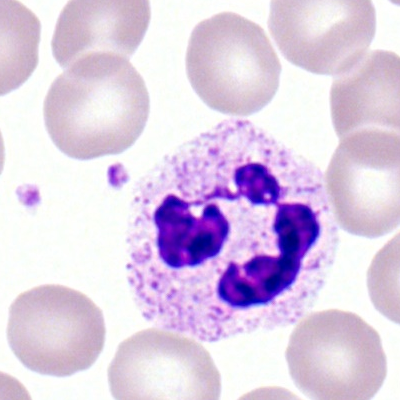

Cell = neutrophil (segmented).